May-Grünwald-Giemsa stain · bone marrow smear: 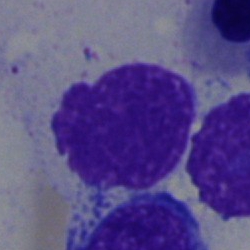 Artifact.